May-Grünwald-Giemsa stain · cropped around one cell · bone marrow smear: 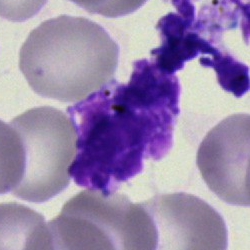Morphology — artefact.